Bone marrow smear
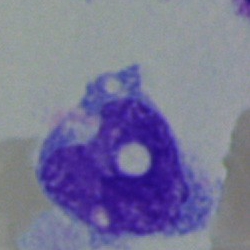
Showing a monocyte.